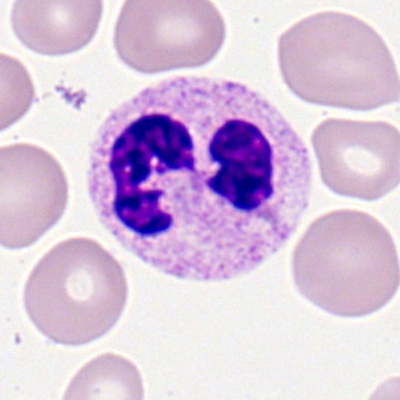Specimen: peripheral blood film.
Cell type: neutrophil (segmented).
Lineage: myeloid.